Peripheral blood film · 400×400 px — 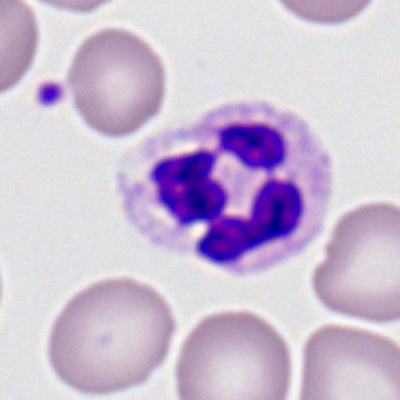Cell at the center identified as a segmented neutrophil.